Pappenheim-stained; 40× objective, oil immersion; bone marrow smear:
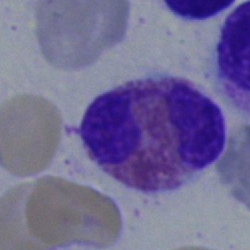Morphological class = eosinophil.